Peripheral blood film. 100× objective, oil immersion — 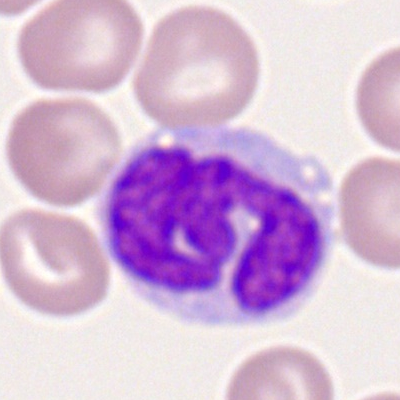
Cell = monocyte.